Bone marrow smear.
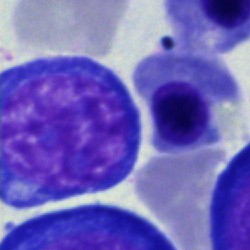
Specimen: bone marrow aspirate smear.
Morphological class: normoblast.
Lineage: erythroid.